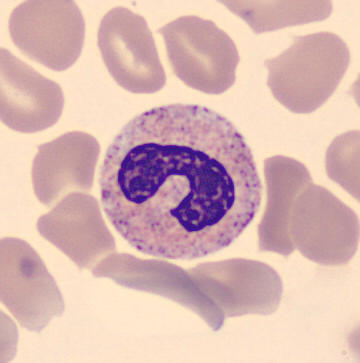

A band-form neutrophil.